MGG-stained; field centered on one cell; bone marrow aspirate smear: 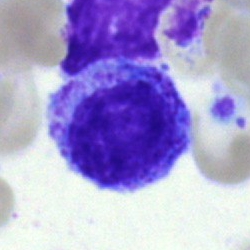Myelocyte.